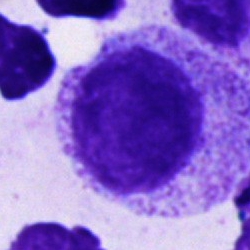Morphology → promyelocyte.